Bone marrow aspirate smear · brightfield microscopy, 40× oil immersion: 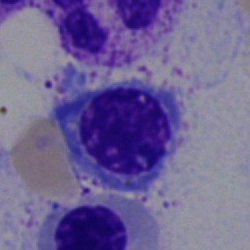Morphology — erythroblast.